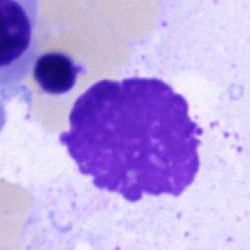
Showing an artefact.